Peripheral blood smear.
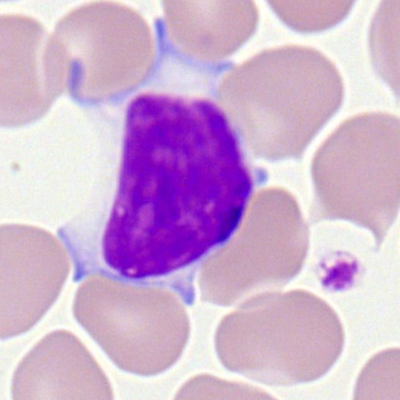 Cell type = lymphocyte.